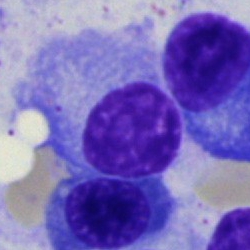Cell: plasmacyte.